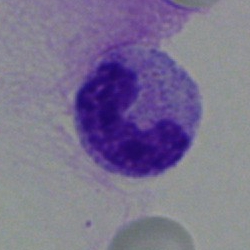 Cell: band-form neutrophil.